Bone marrow aspirate smear
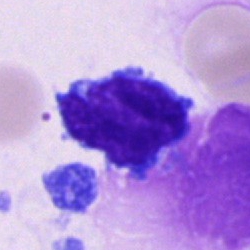Specimen: bone marrow aspirate smear.
Cell type: lymphocyte.
Lineage: lymphoid.